Peripheral blood smear: 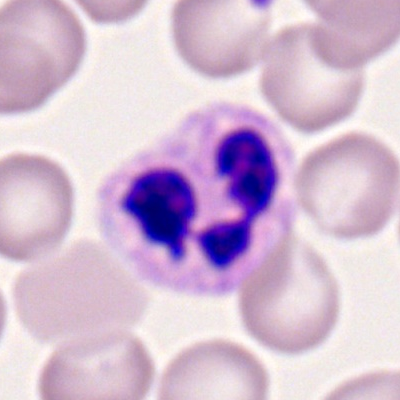 Cell at the center identified as a neutrophil (segmented).